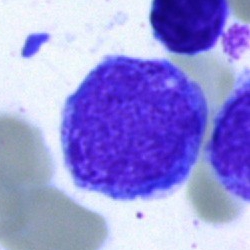

A blast.